Bone marrow aspirate smear; 250×250 px:
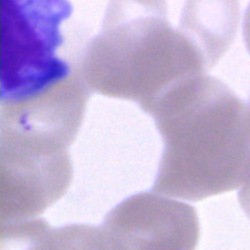
The cell shown is a band neutrophil.